Bone marrow smear; 250 by 250 pixels; 40× oil immersion
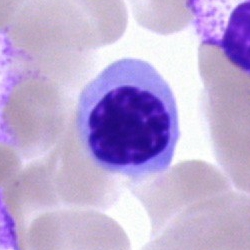Showing a normoblast.